Peripheral blood film: 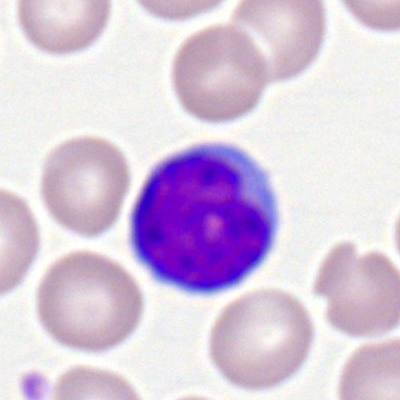 Cell = lymphocyte.